Single-cell crop · bone marrow smear · brightfield microscopy, 40× oil immersion
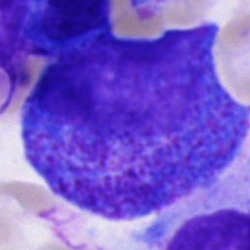 Specimen: bone marrow aspirate smear.
Cell: progranulocyte.